Bone marrow aspirate smear. MGG-stained
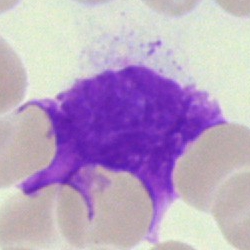 Cell — artefact.